Pappenheim-stained. Bone marrow smear: 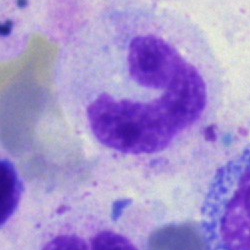 Showing a band-form neutrophil.